Bone marrow aspirate smear — 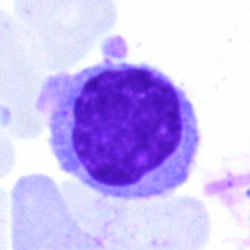
Showing a lymphocyte.